May Grünwald-Giemsa stain; peripheral blood smear: 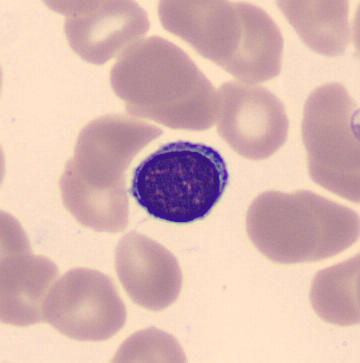 Morphology consistent with a lymphocyte.